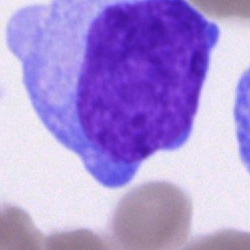

Morphology → blast.